Bone marrow aspirate smear
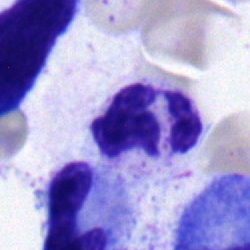

Cell type — polymorphonuclear neutrophil.